Bone marrow aspirate smear — 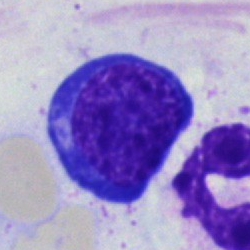 Showing a nucleated red blood cell.